40× oil immersion; bone marrow smear
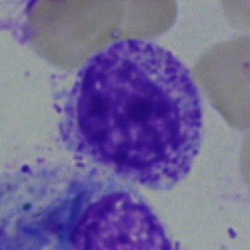 Morphological class = myelocyte.